Bone marrow smear.
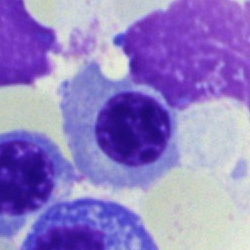

The classification is nucleated red cell.